Bone marrow aspirate smear — 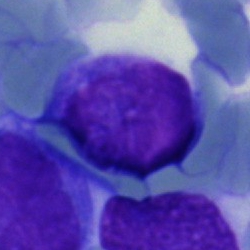

Cell: blast.